Bone marrow smear:
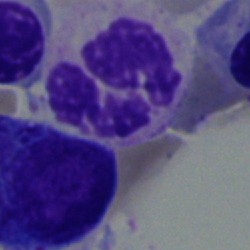 The cell shown is a segmented neutrophil.